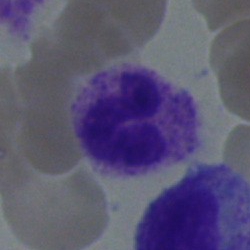Specimen: bone marrow aspirate smear.
Cell type: neutrophil (segmented).
Lineage: myeloid.